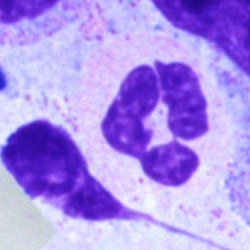

Q: What cell is this?
A: This is a neutrophil (segmented).